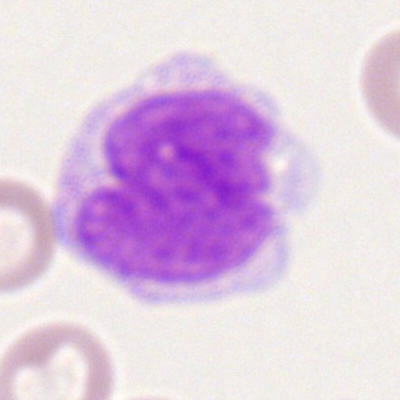

Specimen: peripheral blood smear.
Morphological class: monocyte.
Lineage: myeloid.